Peripheral blood film:
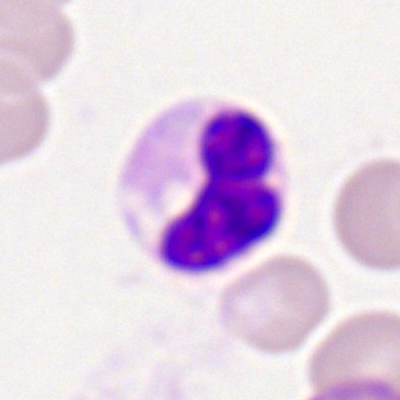
Cell type — segmented neutrophil.